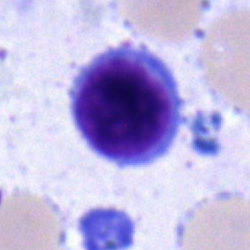
Specimen: bone marrow smear.
Cell: lymphocyte.